Peripheral blood smear:
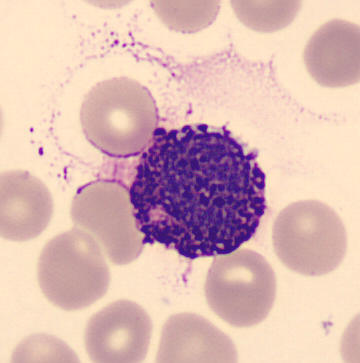

Basophilic granulocyte.